Bone marrow smear:
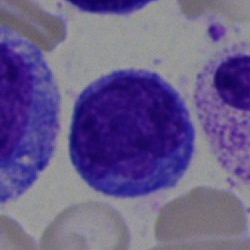
{"cell_type": "lymphocyte", "lineage": "lymphoid"}